Bone marrow smear
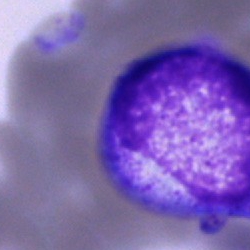

Showing an unidentifiable cell.